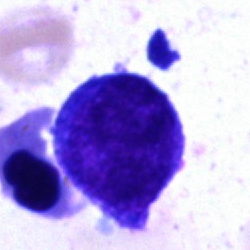

Q: What is shown here?
A: It is a blast.